Bone marrow smear: 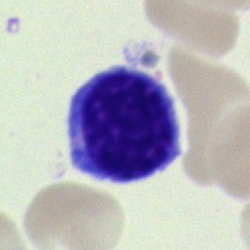

The cell shown is an erythroblast.